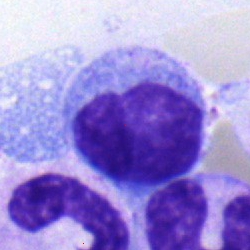
Classification — monocyte.